Bone marrow smear · 250 by 250 pixels · May-Grünwald-Giemsa stain: 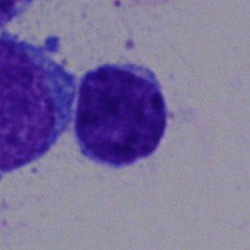 Impression → lymphocyte.